Bone marrow aspirate smear:
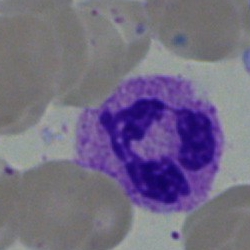 This is a polymorphonuclear neutrophil.